250×250; bone marrow aspirate smear: 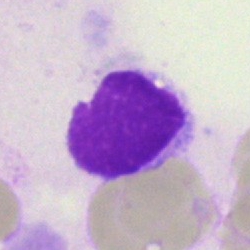Morphological class = artifact.